Bone marrow smear: 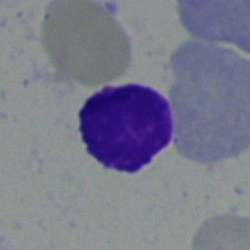Specimen: bone marrow aspirate smear.
Cell type: artefact.